Bone marrow aspirate smear · May-Grünwald-Giemsa stain:
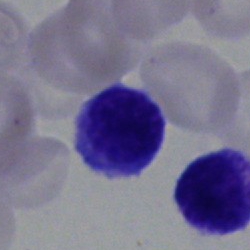
Lymphocyte.